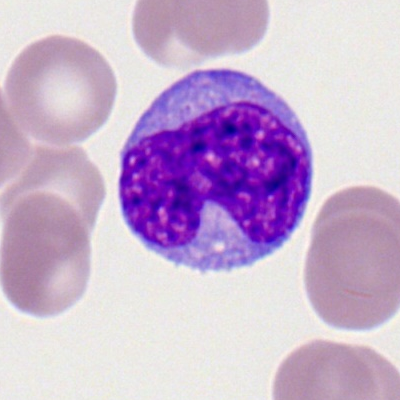Cell — monocyte.